Bone marrow aspirate smear — 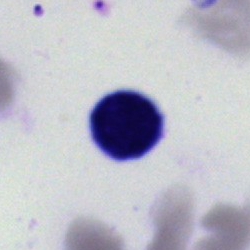

This is an artefact.